May-Grünwald-Giemsa stain; bone marrow aspirate smear; cell of interest centered in the field:
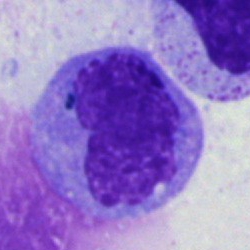
This is a monocyte.